Field centered on one cell; bone marrow aspirate smear.
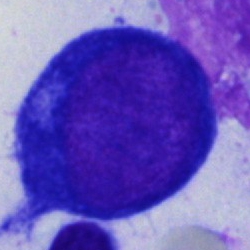Q: What is shown here?
A: This is a proerythroblast.